Bone marrow aspirate smear; MGG-stained; brightfield microscopy, 40× oil immersion
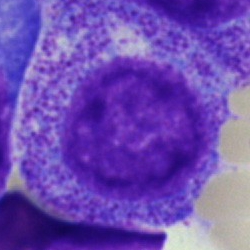 Progranulocyte.